Bone marrow aspirate smear
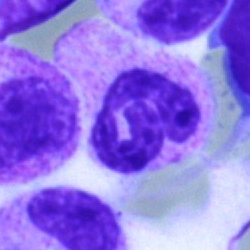

Morphology → polymorphonuclear neutrophil.